Brightfield microscopy, 40× oil immersion; bone marrow aspirate smear:
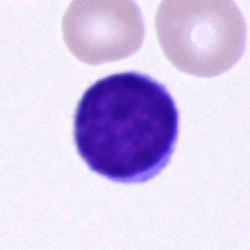

Q: What is shown here?
A: This is a lymphocyte.